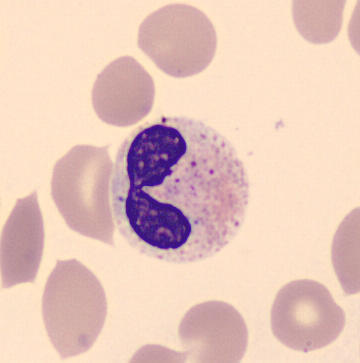 Impression → segmented neutrophil.
Preparation: Peripheral blood film. Imaged on a CellaVision DM96 analyser. Image size 360×363.